Bone marrow smear: 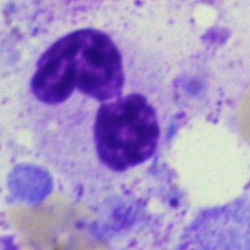Showing a segmented neutrophil.